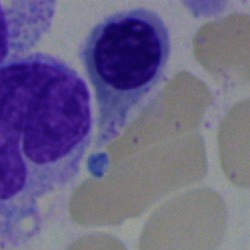Cell — normoblast.